Bone marrow smear
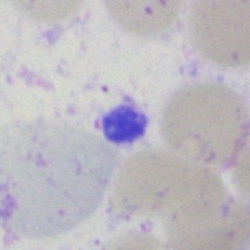
{"cell_type": "artefact"}